Bone marrow aspirate smear.
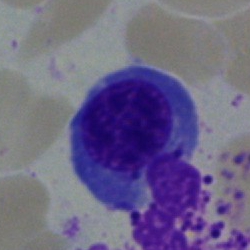
Showing a nucleated red cell.